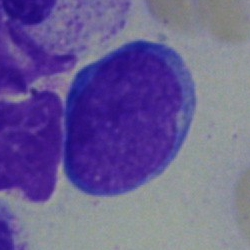 The cell type is blast.